Bone marrow smear:
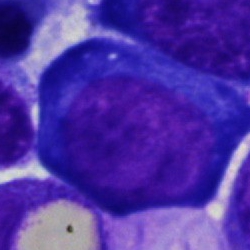Pronormoblast.